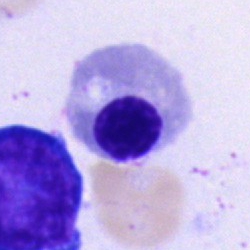 Q: What is shown here?
A: This is a nucleated red cell.